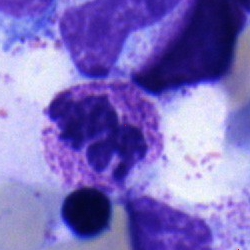 The cell shown is a segmented neutrophil.